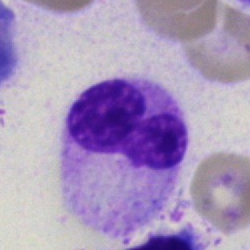 Cell at the center identified as a segmented neutrophil.